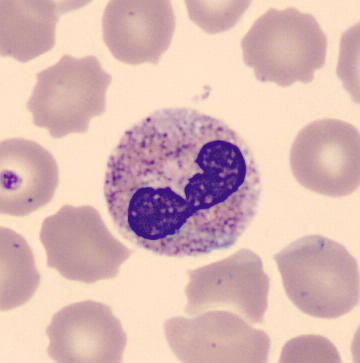Specimen: peripheral blood film.
Cell: stab cell.